Bone marrow aspirate smear. Image size 250×250: 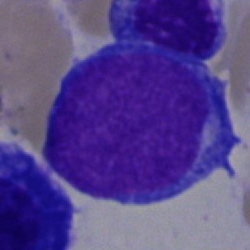 Classification = blast cell.